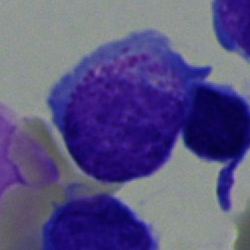

The cell type is blast cell.